Brightfield, 40× oil-immersion objective; bone marrow aspirate smear: 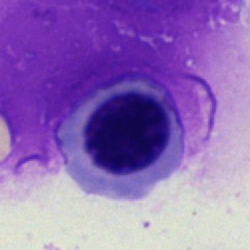{"cell_type": "nucleated red cell"}